Bone marrow aspirate smear: 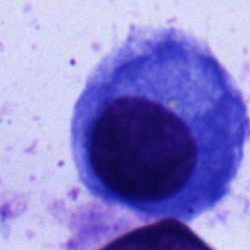 Morphological class — plasmacyte.